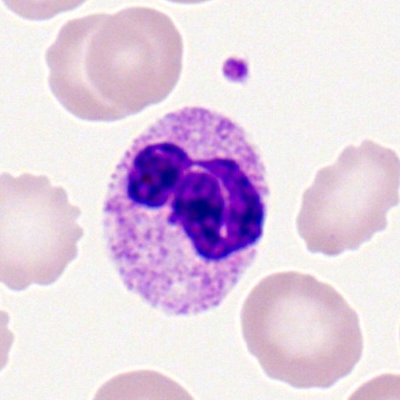
Single-cell crop from a peripheral blood smear: polymorphonuclear neutrophil.